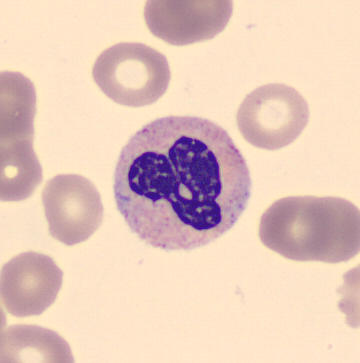 Peripheral blood film. The cell type is neutrophil (band).